Bone marrow aspirate smear
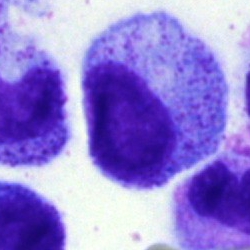

Cell — progranulocyte.